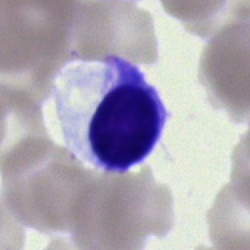Impression → lymphocyte.